Bone marrow aspirate smear. 250×250 px
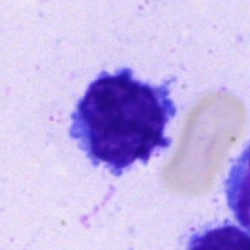
Q: What type of cell is this?
A: This is a lymphocyte.